Peripheral blood film: 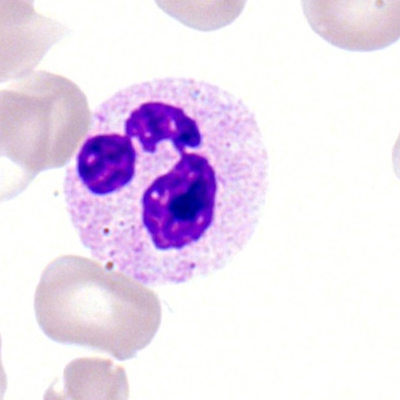

Morphology consistent with a segmented neutrophil.